Bone marrow smear · brightfield microscopy, 40× oil immersion: 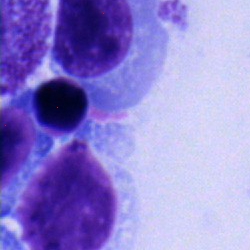 Specimen: bone marrow smear.
Cell: promyelocyte.